Bone marrow smear: 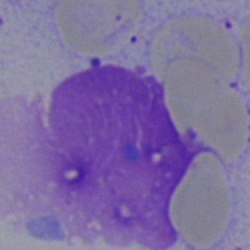Specimen: bone marrow smear.
Cell type: artifact.